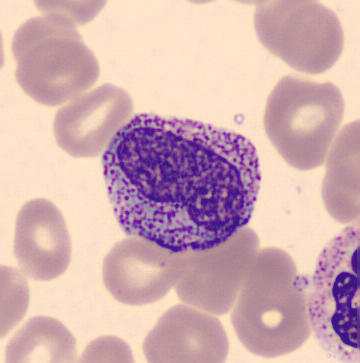

May Grünwald-Giemsa stain; peripheral blood film; CellaVision DM96 digital cell image.

Classification — metamyelocyte.